Peripheral blood film: 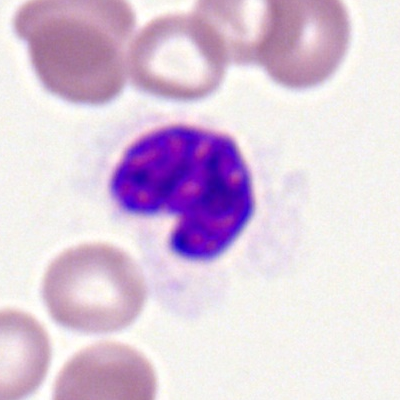Q: What is shown here?
A: A neutrophil (segmented).